Bone marrow aspirate smear; brightfield, 40× oil-immersion objective; image size 250×250: 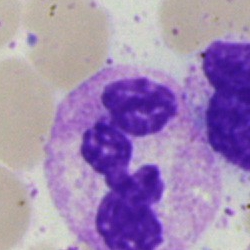
Showing a neutrophil (segmented).